Bone marrow aspirate smear. Single-cell crop
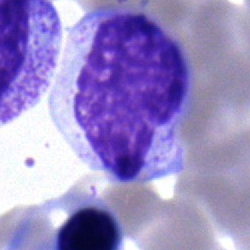The morphological class is metamyelocyte.